MGG-stained. Bone marrow smear:
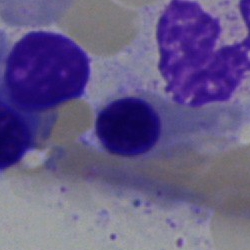
The cell shown is an erythroblast.